Bone marrow aspirate smear — 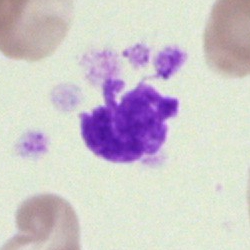 Specimen: bone marrow smear.
Morphological class: artefact.